Bone marrow aspirate smear.
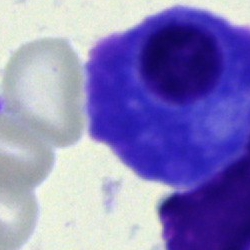 The cell shown is a plasmacyte.